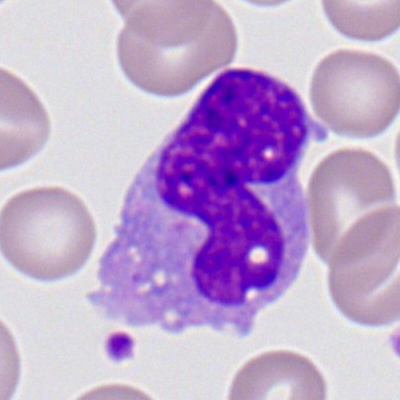 Morphological class: monocyte.